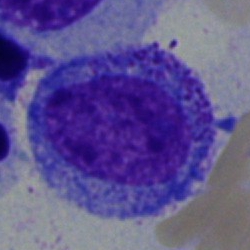
The cell is promyelocyte.